40× oil immersion. Bone marrow smear: 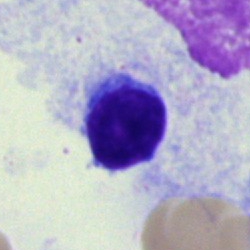The cell shown is a lymphocyte.